Bone marrow aspirate smear — 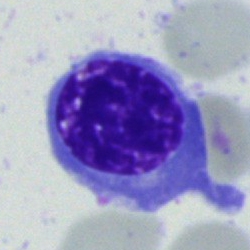Impression — normoblast.